Image size 400×400. Peripheral blood film: 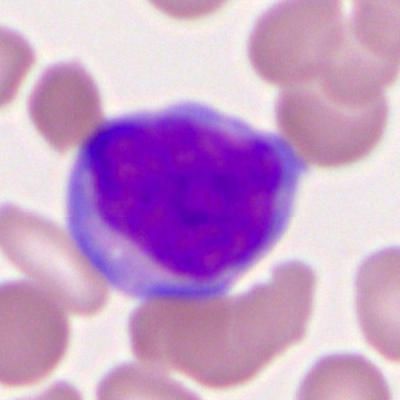
Q: What is the morphological classification of this cell?
A: It is a myeloid blast.